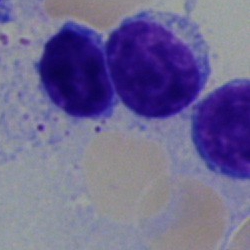
Showing a lymphocyte.